Bone marrow aspirate smear.
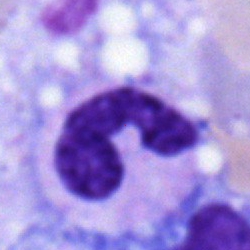
Morphology consistent with a polymorphonuclear neutrophil.